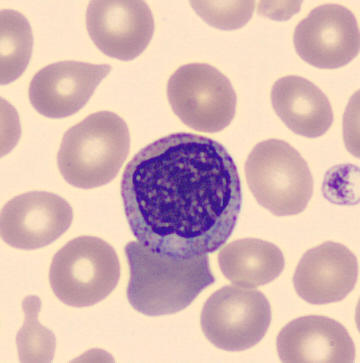Cell = myelocyte. Acquisition: Peripheral blood film.